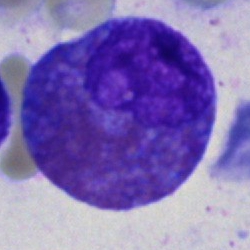

Cell at the center identified as an eosinophil.